250 by 250 pixels; bone marrow smear; field centered on one cell: 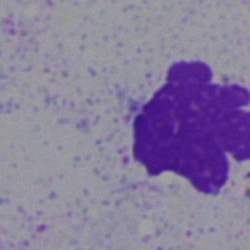Cell = artefact.